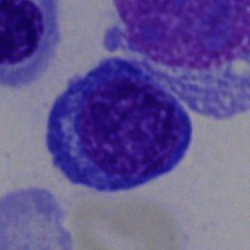

Erythroblast.